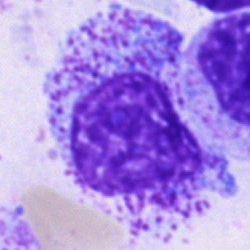
Bone marrow smear showing a promyelocyte.